Bone marrow smear: 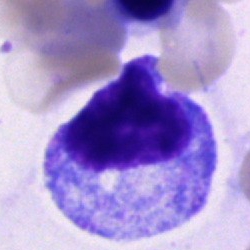

{"cell_type": "progranulocyte", "lineage": "myeloid"}